May-Grünwald-Giemsa stain; 40× objective, oil immersion; bone marrow smear:
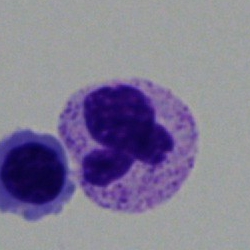
Morphological class = neutrophil (segmented).